Bone marrow aspirate smear — 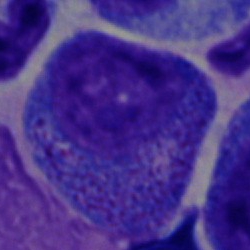

Specimen: bone marrow aspirate smear.
Cell: progranulocyte.
Lineage: myeloid.